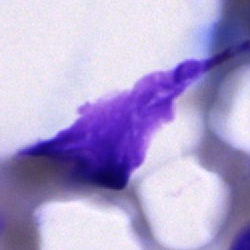
Specimen: bone marrow smear.
Cell: artifact.